Bone marrow smear:
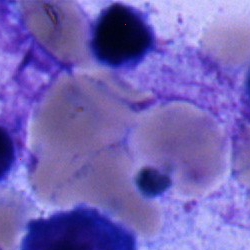
Morphological class: lymphocyte.